Bone marrow aspirate smear — 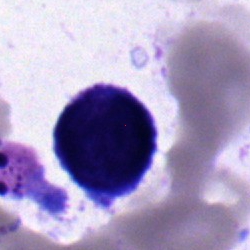 {"cell_type": "blast"}